Bone marrow aspirate smear:
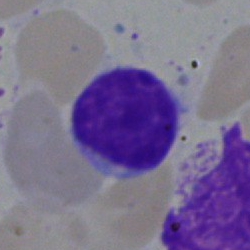 Impression — lymphocyte.